Bone marrow smear: 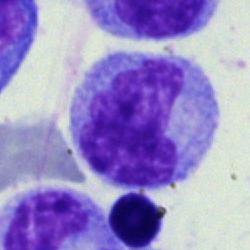
Showing a lymphocyte.